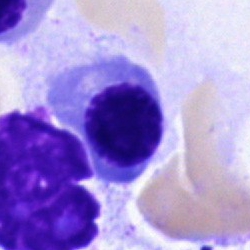 Bone marrow smear showing an erythroblast.